Bone marrow smear.
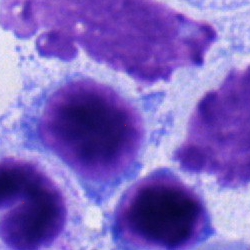The cell shown is a lymphocyte.